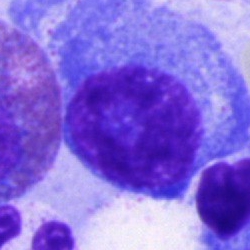The cell shown is a plasmacyte.